Bone marrow smear · Pappenheim-stained: 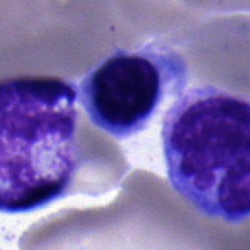
Q: Which cell type is shown here?
A: It is a nucleated red blood cell.